Bone marrow aspirate smear; image size 250×250: 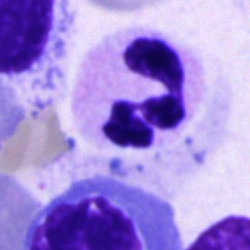

Impression → polymorphonuclear neutrophil.